Bone marrow aspirate smear: 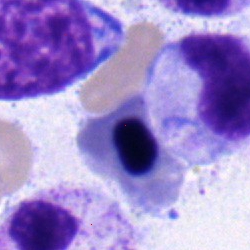

{"cell_type": "erythroblast", "lineage": "erythroid"}